250×250 px; bone marrow smear
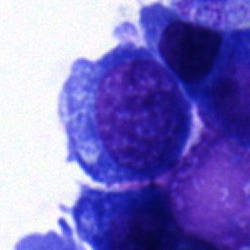 Q: Which cell type is shown here?
A: It is a normoblast.